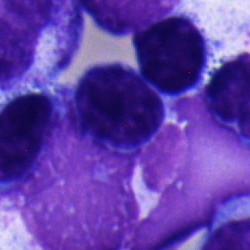The classification is lymphocyte.